Bone marrow smear — 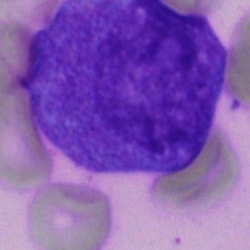 Specimen: bone marrow aspirate smear.
Morphological class: myelocyte.
Lineage: myeloid.